May-Grünwald-Giemsa stain · brightfield microscopy, 40× oil immersion · bone marrow smear: 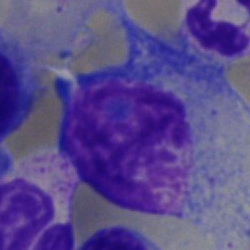
Cell type: plasmacyte.